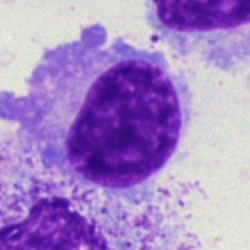
Specimen: bone marrow aspirate smear.
Cell: lymphocyte.
Lineage: lymphoid.